Bone marrow smear
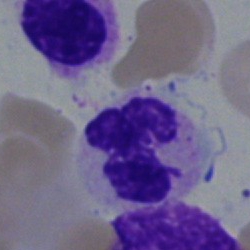

Specimen: bone marrow aspirate smear.
Morphological class: segmented neutrophil.
Lineage: myeloid.